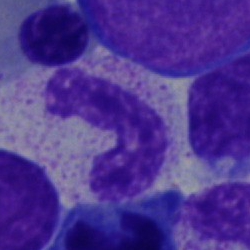Bone marrow smear showing a band-form neutrophil.